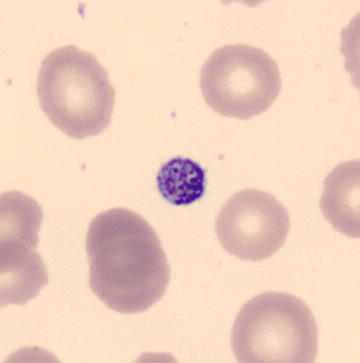

This is a thrombocyte.

Peripheral blood film.